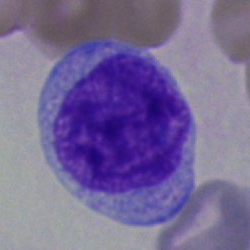

Specimen: bone marrow smear.
Classification: myelocyte.